Bone marrow aspirate smear · cell of interest centered in the field.
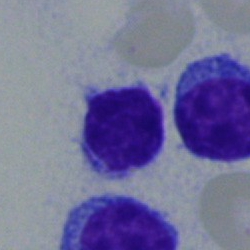
Specimen: bone marrow smear.
Morphological class: lymphocyte.